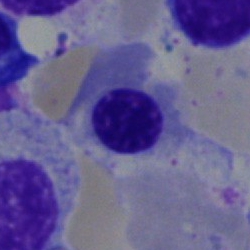

Specimen: bone marrow smear.
Morphological class: nucleated red cell.